Bone marrow smear
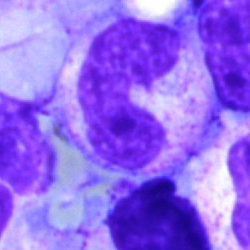 Morphological class = neutrophil (band).